250×250 px · bone marrow smear: 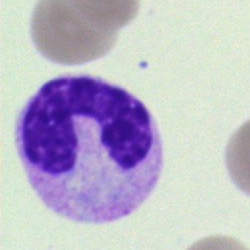
Cell at the center identified as a band neutrophil.